Bone marrow aspirate smear · May-Grünwald-Giemsa stain:
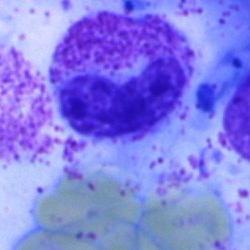Specimen: bone marrow aspirate smear.
Classification: band neutrophil.
Lineage: myeloid.